Bone marrow aspirate smear:
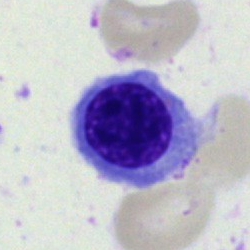 An erythroblast.